Bone marrow aspirate smear.
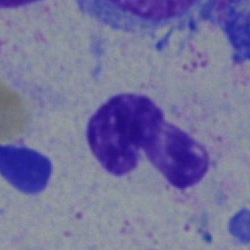

Morphology → stab cell.